Pappenheim-stained; bone marrow smear:
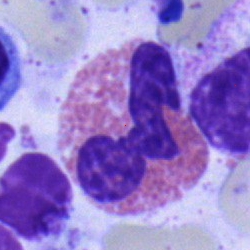
The morphological class is eosinophilic granulocyte.